Bone marrow aspirate smear: 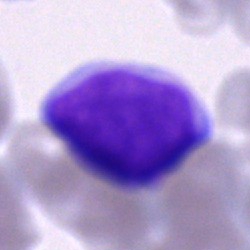 The cell type is blast.